250×250 · bone marrow aspirate smear · brightfield microscopy, 40× oil immersion:
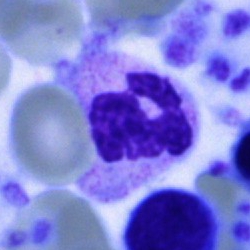 Classification: segmented neutrophil.